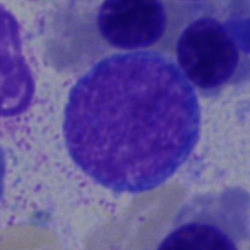

Impression → lymphocyte.